Peripheral blood smear: 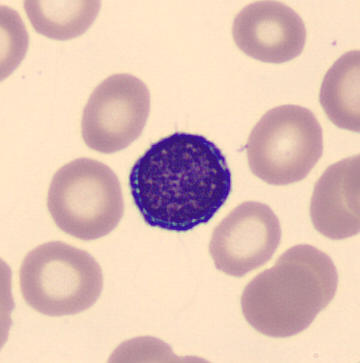
The cell is lymphocyte.